Bone marrow smear: 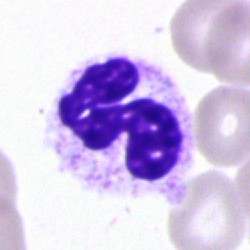
Impression — neutrophil (segmented).